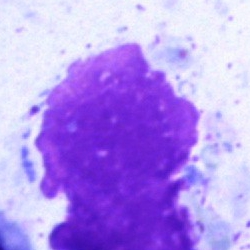Cell — artifact.